Bone marrow smear:
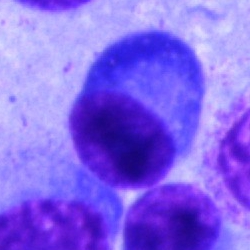

The cell is plasmacyte.